Field centered on one cell · bone marrow aspirate smear.
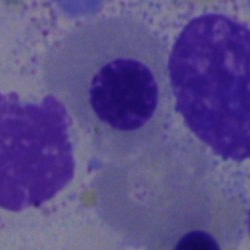
A normoblast.